May-Grünwald-Giemsa/Pappenheim stain · bone marrow smear — 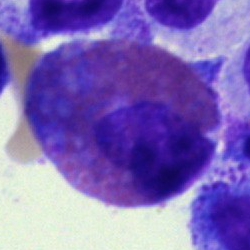

Showing an eosinophil.